Peripheral blood smear — 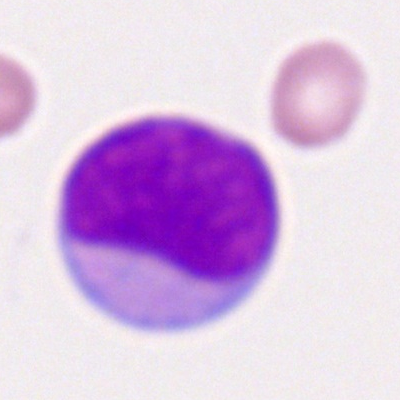

Q: What cell is this?
A: Myeloblast.